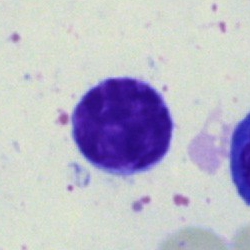
Specimen: bone marrow aspirate smear.
Classification: lymphocyte.
Lineage: lymphoid.